Pappenheim-stained · bone marrow smear · 250 by 250 pixels: 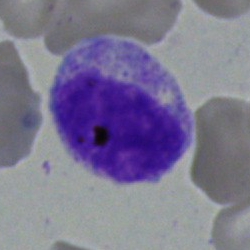

Specimen: bone marrow smear.
Classification: myelocyte.